May-Grünwald-Giemsa/Pappenheim stain; cell of interest centered in the field; bone marrow smear: 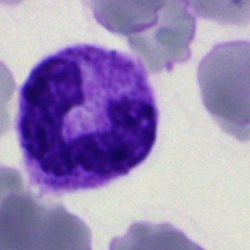
Impression — neutrophil (segmented).